Pappenheim-stained; bone marrow smear
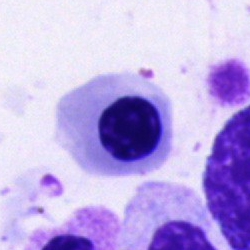Specimen: bone marrow aspirate smear.
Classification: normoblast.
Lineage: erythroid.